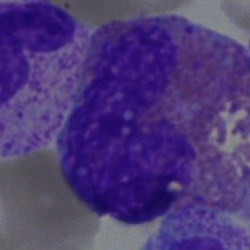

Morphological class: eosinophil.